Single-cell crop · bone marrow smear — 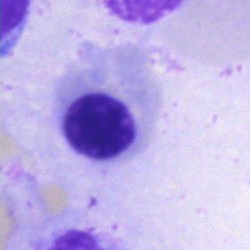Q: What is shown here?
A: This is an erythroblast.